Bone marrow aspirate smear.
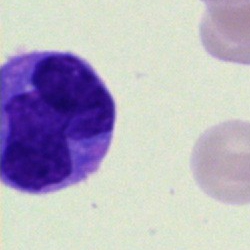
Morphology consistent with a monocyte.